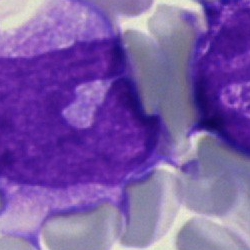 Morphology consistent with a monocyte.